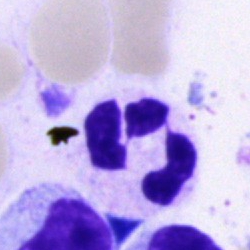
The cell type is neutrophil (segmented).